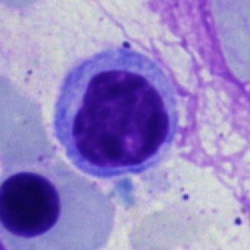 {"cell_type": "lymphocyte"}